Bone marrow aspirate smear: 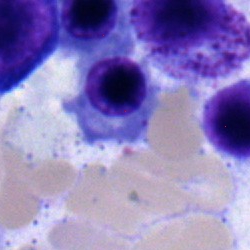

Q: What cell is this?
A: It is an erythroblast.